Peripheral blood smear: 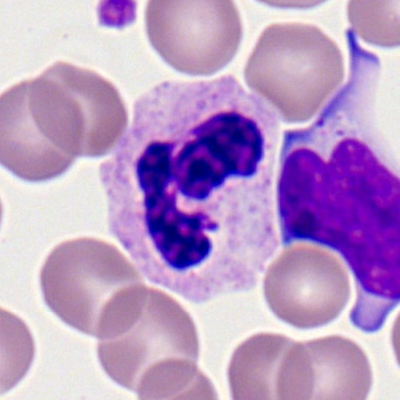
Q: What cell is this?
A: It is a polymorphonuclear neutrophil.